Bone marrow aspirate smear. 250×250. Cell of interest centered in the field
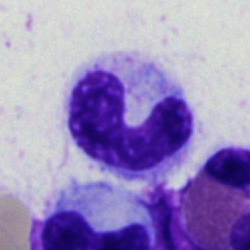Specimen: bone marrow smear.
Cell: band neutrophil.